Bone marrow smear.
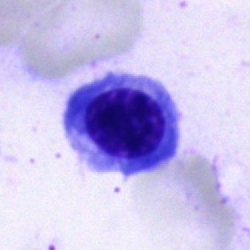 This is a nucleated red cell.